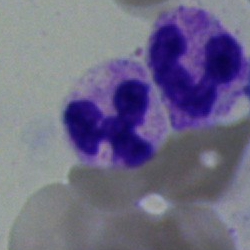Specimen: bone marrow aspirate smear.
Morphological class: segmented neutrophil.